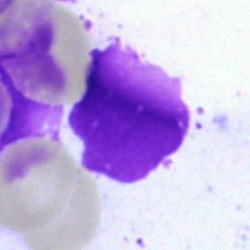

Artefact.